Bone marrow smear — 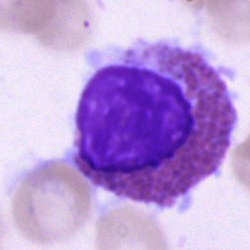Cell at the center identified as an eosinophil.